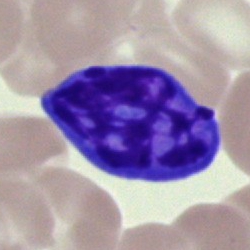An unidentifiable cell.